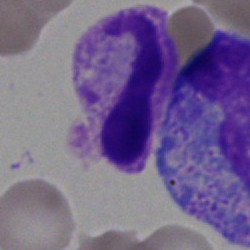
The cell shown is an artifact.